400×400; peripheral blood film: 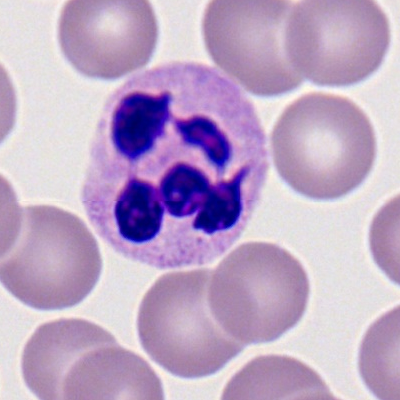 Showing a segmented neutrophil.